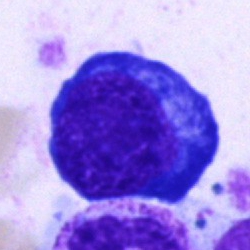

Cell type: erythroblast.